Bone marrow aspirate smear — 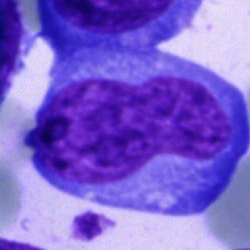Morphology — blast.